40× objective, oil immersion. Bone marrow smear. May-Grünwald-Giemsa stain — 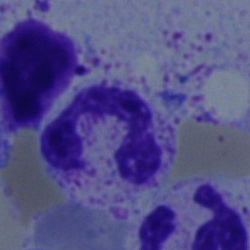 Segmented neutrophil.